250×250 px; bone marrow smear; brightfield microscopy, 40× oil immersion.
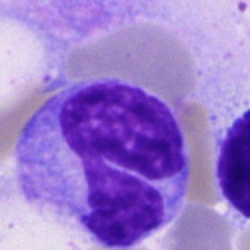 {"cell_type": "monocyte", "lineage": "myeloid"}